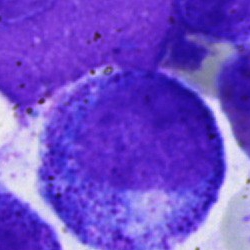 Morphology → promyelocyte.